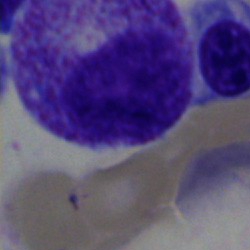

Q: What is the morphological classification of this cell?
A: Progranulocyte.